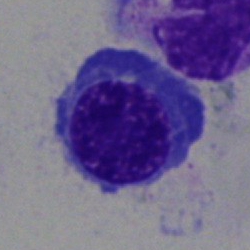 Single-cell crop from a bone marrow smear: normoblast.